Single-cell crop. Peripheral blood film. 100× objective, oil immersion: 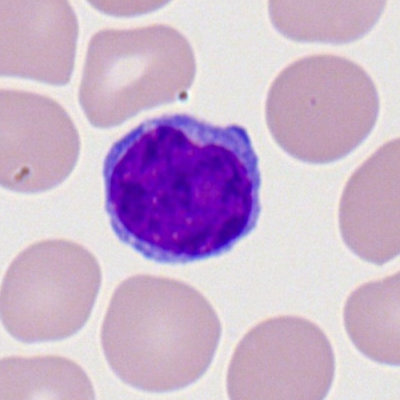The cell shown is a lymphocyte.